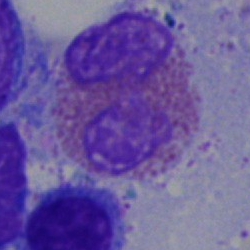
An eosinophilic granulocyte on a bone marrow smear.